Bone marrow aspirate smear.
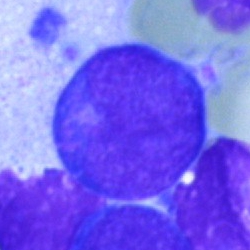
The cell shown is a blast.